Brightfield microscopy, 40× oil immersion · bone marrow aspirate smear · cell of interest centered in the field — 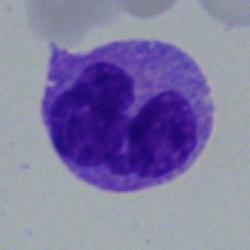
Monocyte.